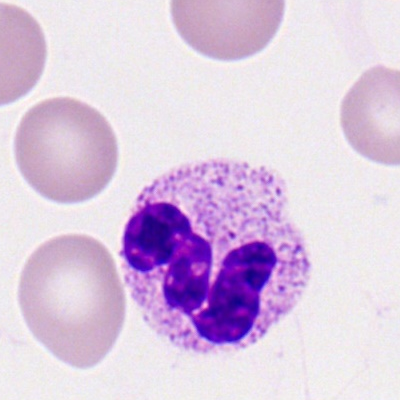

Specimen: peripheral blood film.
Cell: neutrophil (segmented).